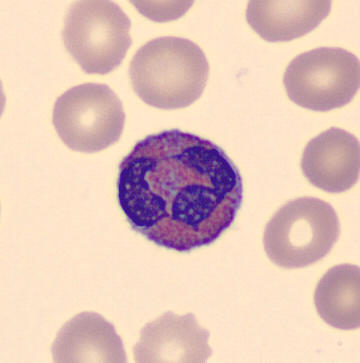

The cell shown is an eosinophilic granulocyte.